Field centered on one cell · brightfield, 40× oil-immersion objective · bone marrow smear — 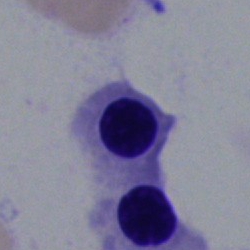

Q: Which cell type is shown here?
A: This is a nucleated red cell.